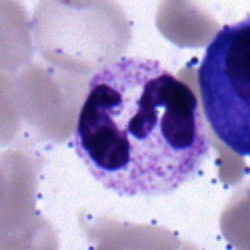{"cell_type": "segmented neutrophil"}